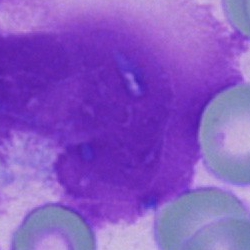 The cell shown is an artefact.